Bone marrow aspirate smear. Brightfield microscopy, 40× oil immersion: 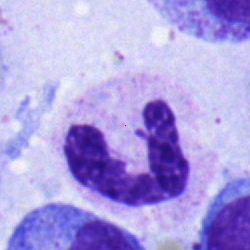Morphological class = neutrophil (segmented).